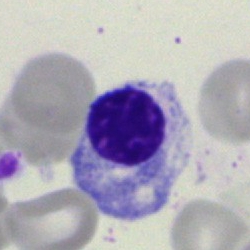

Classification — erythroblast.